Cell of interest centered in the field. Bone marrow aspirate smear:
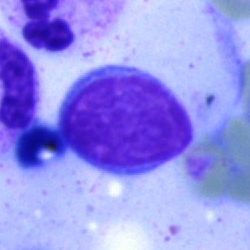

Q: What type of cell is this?
A: Lymphocyte.